Bone marrow smear:
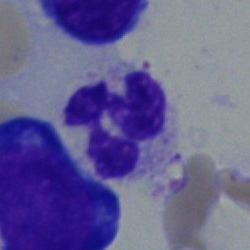This is a segmented neutrophil.